Single-cell crop; 40× objective, oil immersion; bone marrow aspirate smear
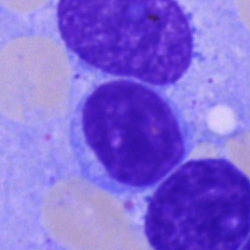
This is a lymphocyte.